Bone marrow smear: 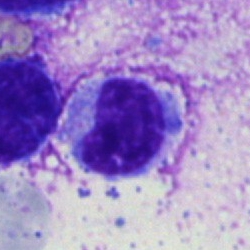

Cell at the center identified as a lymphocyte.